Bone marrow smear — 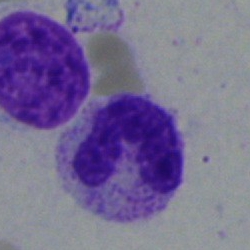Q: What is shown here?
A: Polymorphonuclear neutrophil.